Bone marrow smear
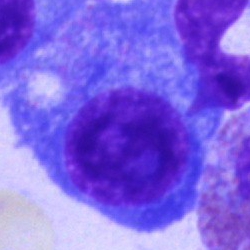 Morphology → plasma cell.